Cropped around one cell. Bone marrow smear — 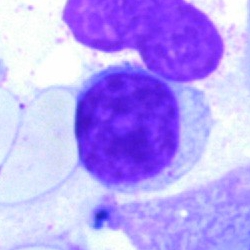

Q: What cell is this?
A: This is a lymphocyte.